Brightfield microscopy, 40× oil immersion. Bone marrow aspirate smear.
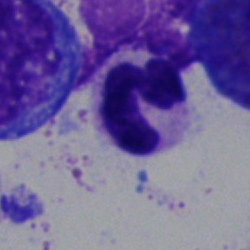 The cell shown is a segmented neutrophil.